Bone marrow aspirate smear: 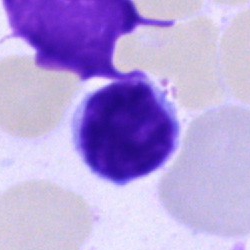
Cell type — lymphocyte.